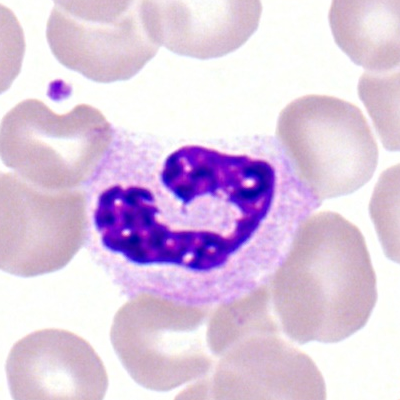

Cell type — neutrophil (segmented).